Image size 250×250; bone marrow smear.
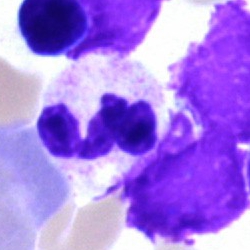
Specimen: bone marrow smear.
Classification: segmented neutrophil.
Lineage: myeloid.